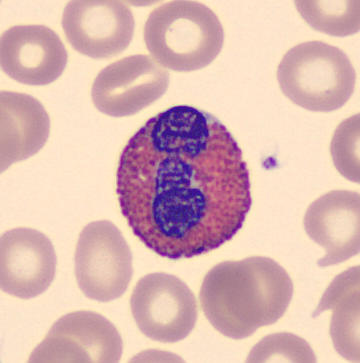

The cell shown is an eosinophilic granulocyte.